Bone marrow aspirate smear.
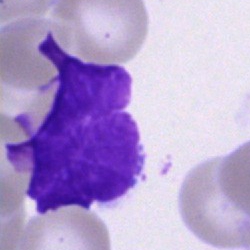Q: What is shown here?
A: Artefact.